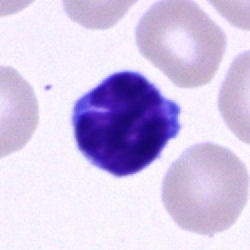Cell type — lymphocyte.